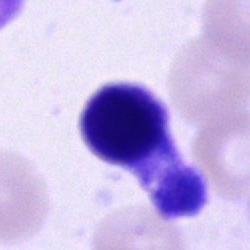 Showing an unidentifiable cell.